Bone marrow smear: 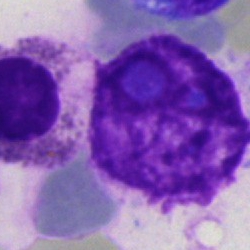

Morphology → artifact.